Cell of interest centered in the field. Bone marrow smear:
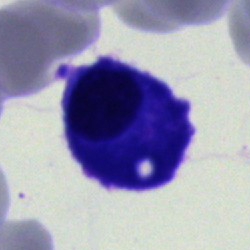 The classification is plasma cell.